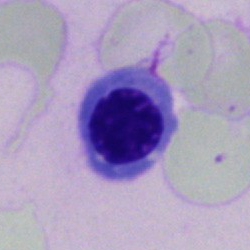Impression → erythroblast.